Bone marrow smear: 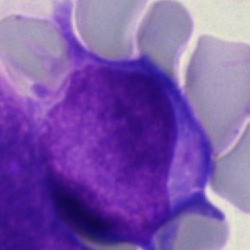This is a blast.